MGG stain; peripheral blood smear: 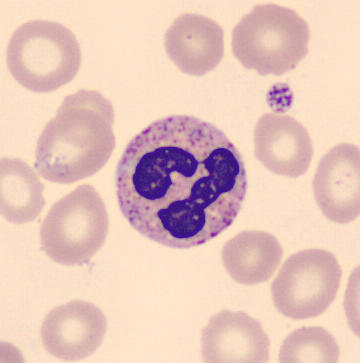
Q: What is this?
A: Polymorphonuclear neutrophil.